40× oil immersion · MGG-stained · bone marrow smear: 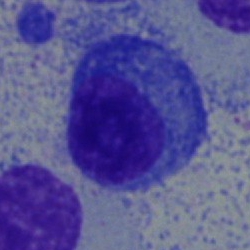Morphology consistent with a plasmacyte.